Bone marrow smear. May-Grünwald-Giemsa stain — 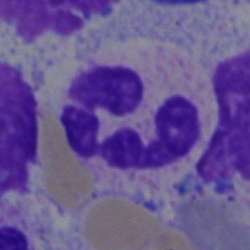Q: What is shown here?
A: A neutrophil (segmented).